Bone marrow aspirate smear.
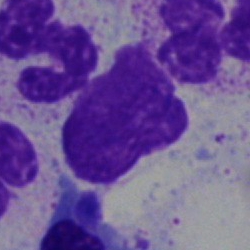Morphological class: artefact.